Bone marrow smear.
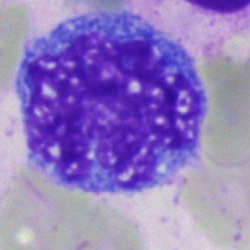 Cell at the center identified as a monocyte.